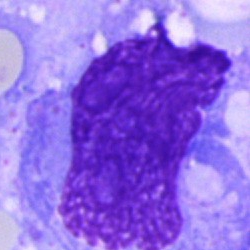Bone marrow smear showing an artefact.